Cropped around one cell; bone marrow aspirate smear; 250×250:
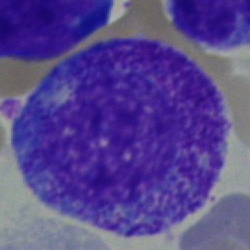 A progranulocyte.